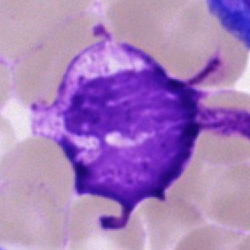 Q: What is shown here?
A: It is an artifact.